Single-cell crop. Bone marrow aspirate smear. 250×250 px
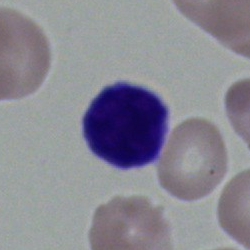

This is a lymphocyte.